Bone marrow aspirate smear.
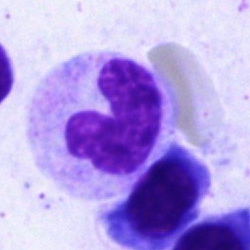Cell type — stab cell.